40× objective, oil immersion; bone marrow aspirate smear
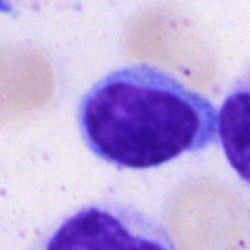 Q: What is the morphological classification of this cell?
A: Lymphocyte.